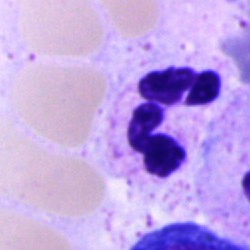

Q: Which cell type is shown here?
A: Polymorphonuclear neutrophil.